Single-cell crop. Bone marrow aspirate smear. 40× oil immersion
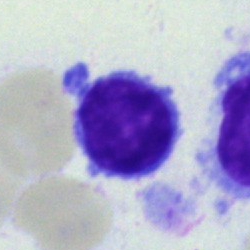 Showing a lymphocyte.